Bone marrow smear
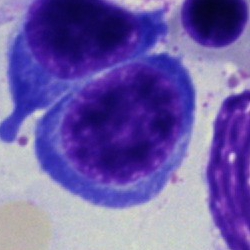 {"cell_type": "nucleated red blood cell", "lineage": "erythroid"}